Bone marrow aspirate smear · May-Grünwald-Giemsa stain · 250 by 250 pixels — 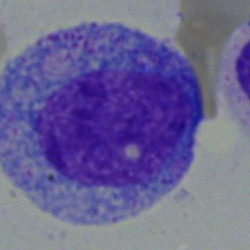
Morphology consistent with a promyelocyte.